Peripheral blood smear · field centered on one cell: 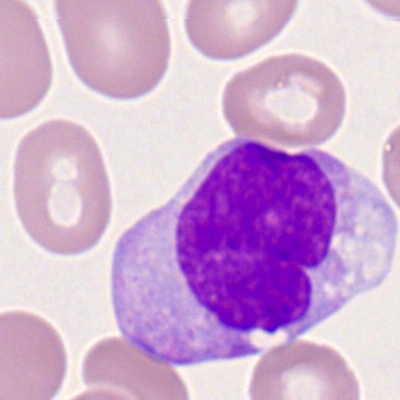 {"cell_type": "monocyte", "lineage": "myeloid"}